Peripheral blood smear
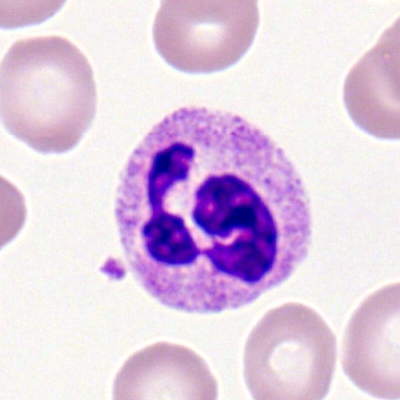Morphological class — neutrophil (segmented).